Bone marrow smear
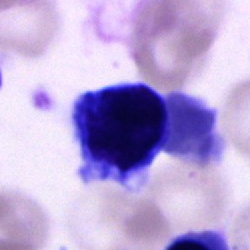 Morphology consistent with an unidentifiable cell.